Bone marrow smear
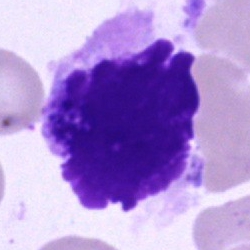Specimen: bone marrow aspirate smear.
Morphological class: artifact.